Bone marrow aspirate smear — 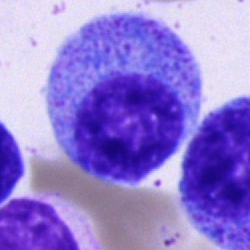

{"cell_type": "promyelocyte", "lineage": "myeloid"}